Bone marrow aspirate smear — 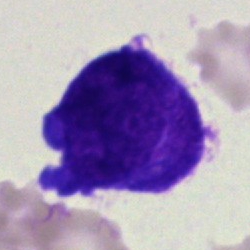

Blast.